Bone marrow aspirate smear · image size 250×250 · cropped around one cell — 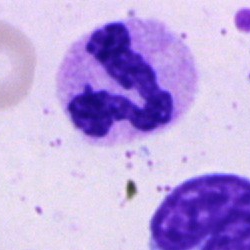
Q: What is shown here?
A: It is a segmented neutrophil.